Bone marrow aspirate smear; 250×250.
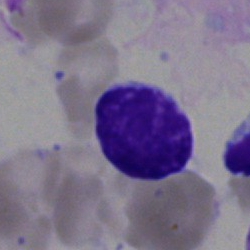

The cell type is lymphocyte.